Cell of interest centered in the field · bone marrow smear — 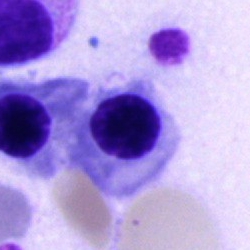

The morphological class is nucleated red cell.